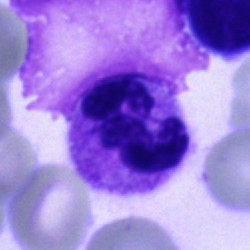 Specimen: bone marrow aspirate smear.
Cell: polymorphonuclear neutrophil.
Lineage: myeloid.